Peripheral blood film
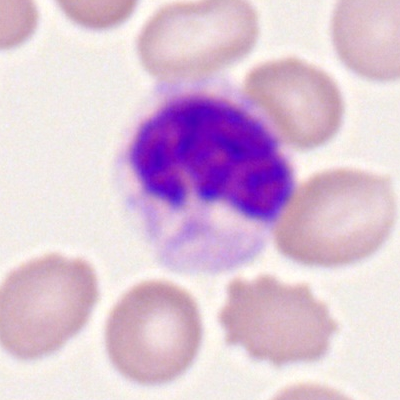The cell shown is a neutrophil (segmented).